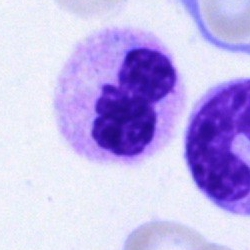Impression — neutrophil (segmented).